Bone marrow smear.
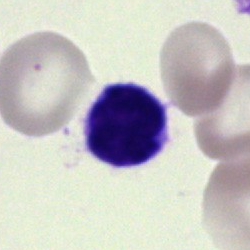

Q: What cell is this?
A: Lymphocyte.